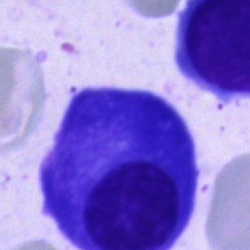 Q: Identify the cell.
A: Plasmacyte.